Bone marrow smear. 40× objective, oil immersion.
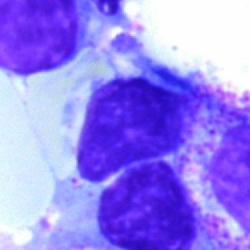 Showing a lymphocyte.